Bone marrow aspirate smear. 250×250 px — 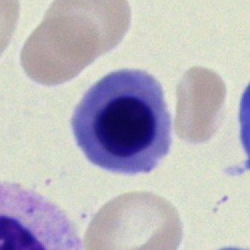

{"cell_type": "normoblast", "lineage": "erythroid"}